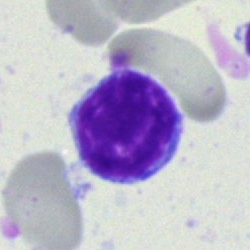 Q: Identify the cell.
A: Lymphocyte.